Bone marrow aspirate smear
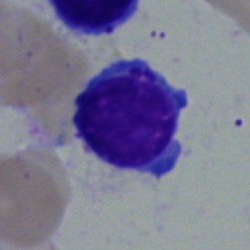Morphology consistent with a lymphocyte.